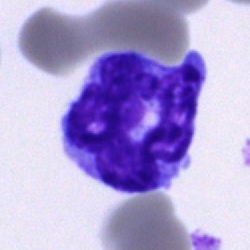

Cell = monocyte.